Bone marrow aspirate smear; field centered on one cell:
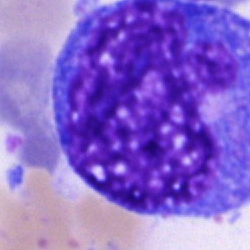
Progranulocyte.